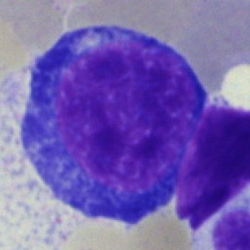

Pronormoblast.